Bone marrow aspirate smear. 40× oil immersion. Single-cell crop.
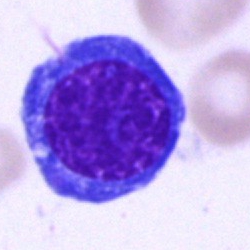 Morphology — erythroblast.